Bone marrow smear. May-Grünwald-Giemsa/Pappenheim stain: 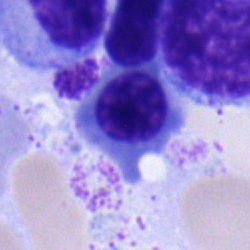

Showing a normoblast.